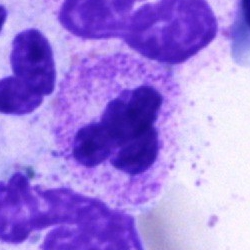Bone marrow aspirate smear, cell at the center — neutrophil (segmented).